Bone marrow smear
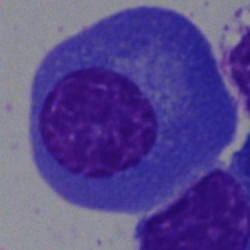

This is a plasma cell.